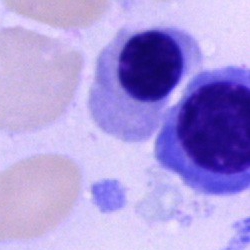
Specimen: bone marrow smear.
Morphological class: nucleated red blood cell.